Image size 400×400. Romanowsky-type stain. Peripheral blood film: 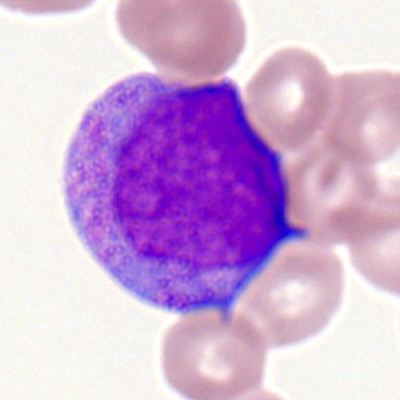

Q: Which cell type is shown here?
A: This is a promyelocyte.